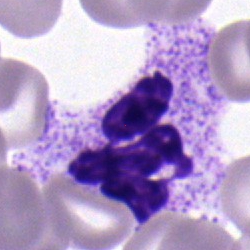Morphological class: polymorphonuclear neutrophil.